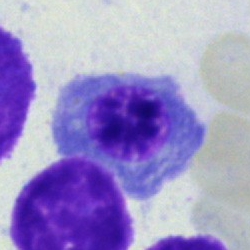
Q: Identify the cell.
A: It is a nucleated red cell.